May-Grünwald-Giemsa/Pappenheim stain. Bone marrow aspirate smear: 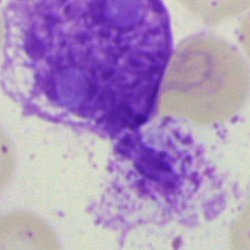Cell type = artifact.